Single-cell crop · bone marrow aspirate smear.
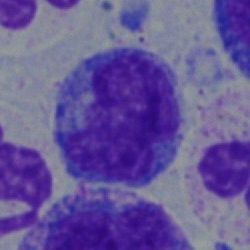
Q: What is the morphological classification of this cell?
A: It is a monocyte.